Bone marrow aspirate smear
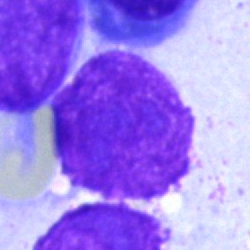Specimen: bone marrow aspirate smear.
Cell: artefact.